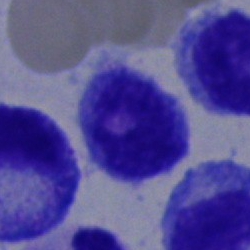Impression → lymphocyte.